Peripheral blood smear:
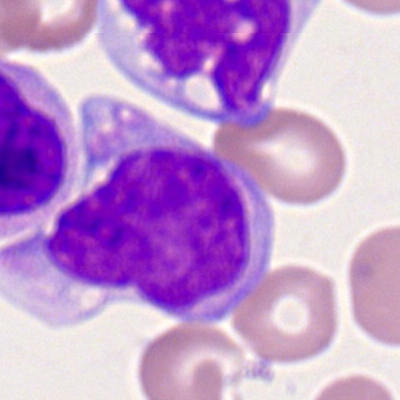

This is a monocyte.